Peripheral blood film
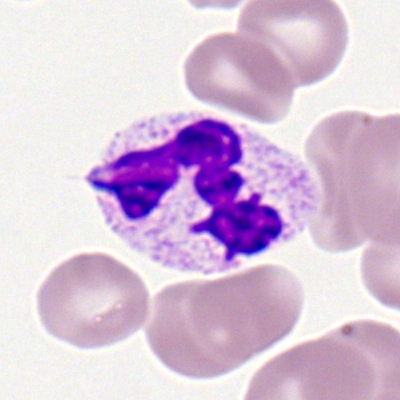

Showing a polymorphonuclear neutrophil.